Bone marrow smear: 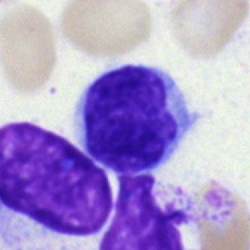

The cell is lymphocyte.